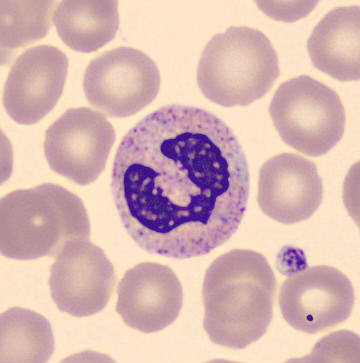

Specimen: peripheral blood smear.
Cell: polymorphonuclear neutrophil.
Single-cell crop; 360×363.